Bone marrow aspirate smear · brightfield microscopy, 40× oil immersion:
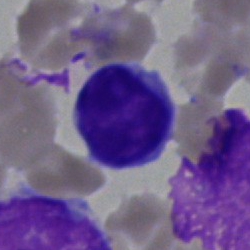

The cell shown is a lymphocyte.